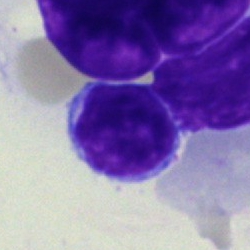Cell — lymphocyte.